Brightfield, 40× oil-immersion objective. Bone marrow smear.
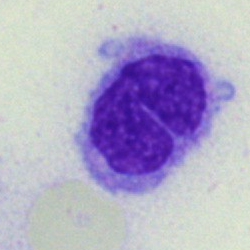 Monocyte.